Field centered on one cell. Brightfield microscopy, 40× oil immersion. Bone marrow aspirate smear: 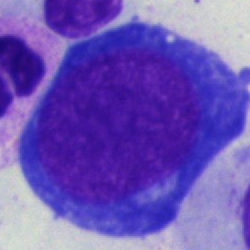Q: Which cell type is shown here?
A: A nucleated red cell.